Brightfield microscopy, 40× oil immersion. Bone marrow smear:
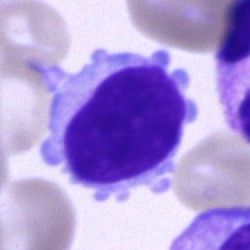
Specimen: bone marrow aspirate smear.
Classification: lymphocyte.